Bone marrow aspirate smear. Field centered on one cell. 40× objective, oil immersion:
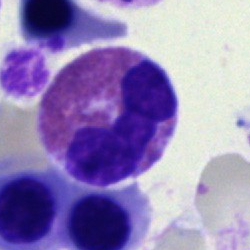This is an eosinophil.